Bone marrow aspirate smear:
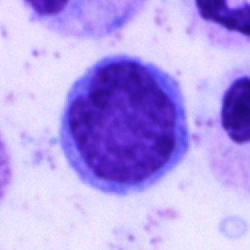

Cell = monocyte.